Bone marrow smear. 40× objective, oil immersion. May-Grünwald-Giemsa stain — 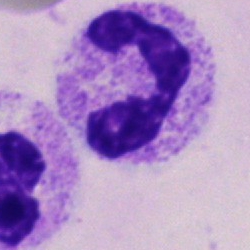 Showing a polymorphonuclear neutrophil.